Peripheral blood film. Cropped around one cell: 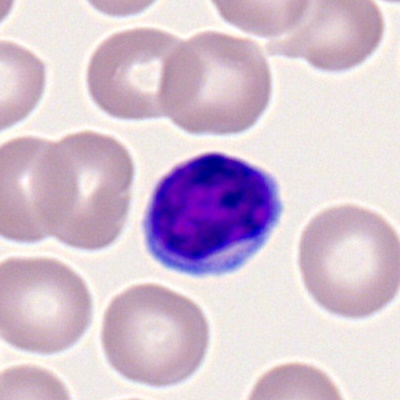Specimen: peripheral blood film.
Classification: lymphocyte.
Lineage: lymphoid.